Cell of interest centered in the field · bone marrow aspirate smear.
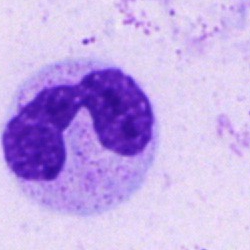
Cell — segmented neutrophil.